Bone marrow aspirate smear: 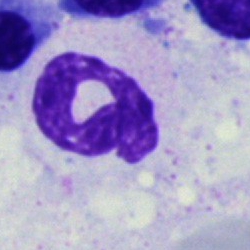The cell shown is a polymorphonuclear neutrophil.